Bone marrow smear. Cropped around one cell. Brightfield microscopy, 40× oil immersion — 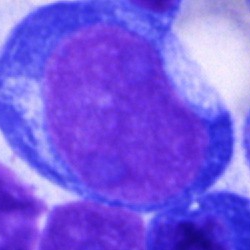

Q: Which cell type is shown here?
A: This is a proerythroblast.